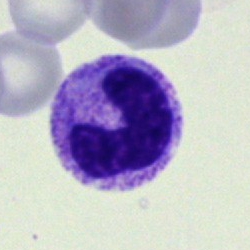
Bone marrow smear showing a band-form neutrophil.